Bone marrow aspirate smear
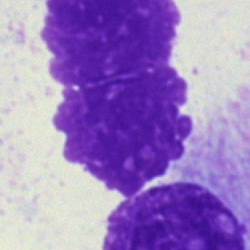
Specimen: bone marrow aspirate smear.
Classification: artifact.